Bone marrow smear · cell of interest centered in the field:
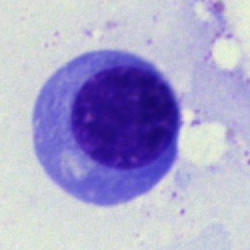Q: What is the morphological classification of this cell?
A: This is an erythroblast.